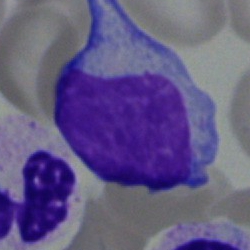

Specimen: bone marrow smear.
Classification: blast cell.